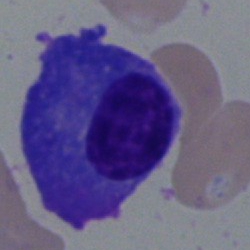
The morphological class is plasmacyte.